40× objective, oil immersion · bone marrow smear:
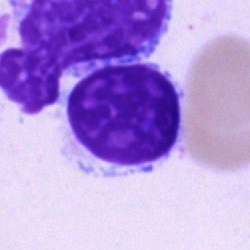The cell shown is an artefact.